Cell of interest centered in the field; 250×250; bone marrow smear: 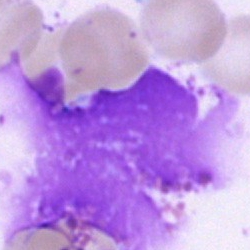
Morphology — artifact.